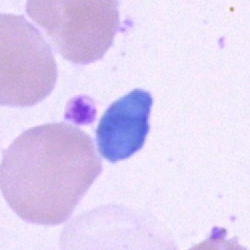
Morphology → artefact.